Bone marrow aspirate smear · MGG-stained
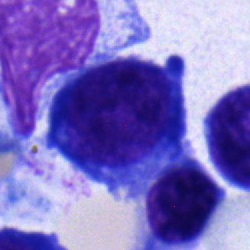

Proerythroblast.